Bone marrow smear:
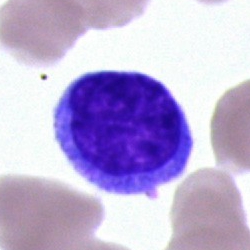 The cell type is lymphocyte.